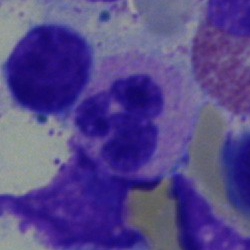 A neutrophil (segmented).